40× oil immersion; May-Grünwald-Giemsa/Pappenheim stain; bone marrow aspirate smear — 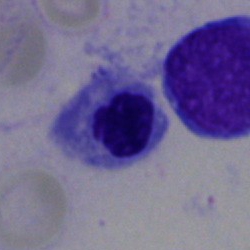
Specimen: bone marrow smear.
Cell: nucleated red blood cell.
Lineage: erythroid.